Bone marrow smear; Pappenheim-stained
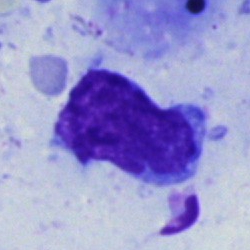The classification is lymphocyte.